Bone marrow smear · 250×250 px · field centered on one cell:
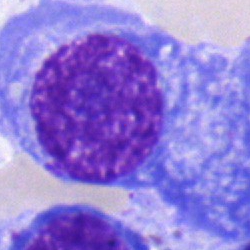
{"cell_type": "plasma cell"}